100× oil immersion, 14.14 px/µm · peripheral blood smear.
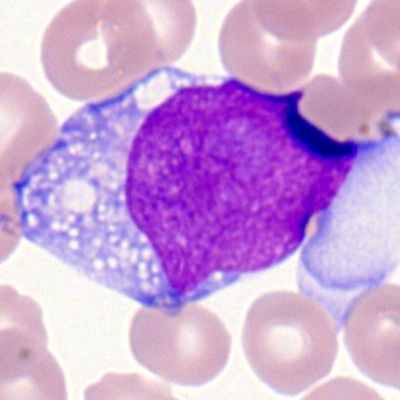

Morphology — myeloblast.